250 by 250 pixels. Bone marrow aspirate smear. May-Grünwald-Giemsa/Pappenheim stain
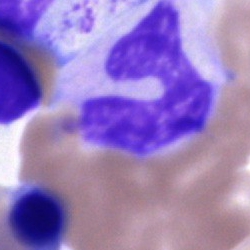Q: What cell is this?
A: It is an unidentifiable cell.